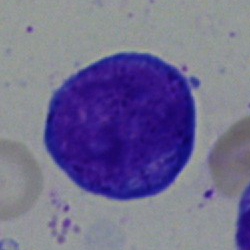

Morphological class = blast.